Bone marrow aspirate smear — 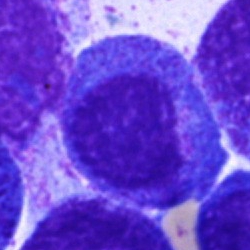Q: Which cell type is shown here?
A: This is a progranulocyte.